Bone marrow smear: 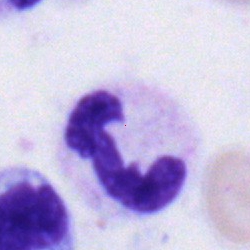
This is a band neutrophil.